Bone marrow aspirate smear. Cropped around one cell. May-Grünwald-Giemsa stain
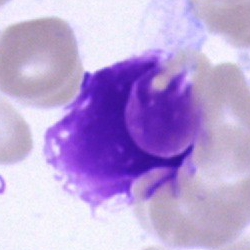
Cell — artefact.